Brightfield microscopy, 40× oil immersion; bone marrow aspirate smear
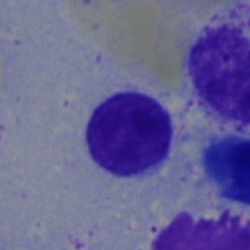 Morphology → lymphocyte.